Bone marrow smear
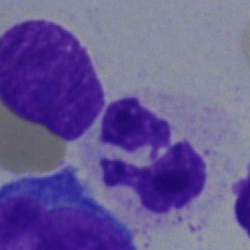

Classification = segmented neutrophil.